Peripheral blood film:
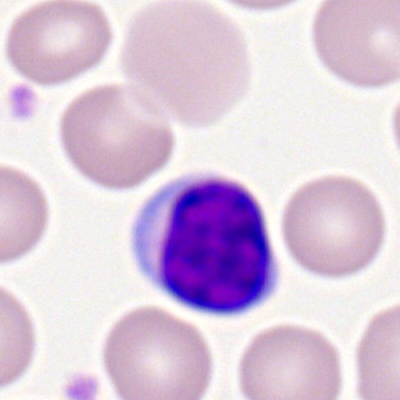Specimen: peripheral blood film.
Classification: lymphocyte.
Lineage: lymphoid.